Bone marrow aspirate smear; image size 250×250.
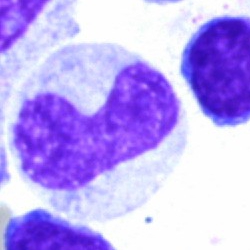 This is a stab cell.